Bone marrow smear: 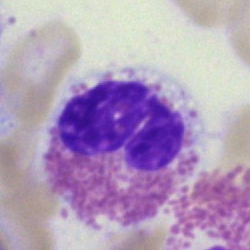 Showing an eosinophil.